Cell of interest centered in the field; bone marrow smear; 250×250 — 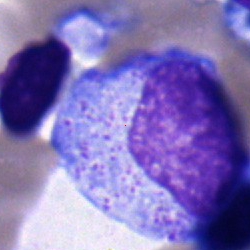 The cell is promyelocyte.